Bone marrow smear:
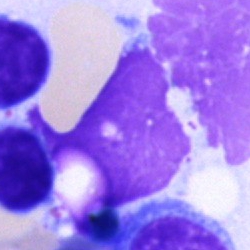Classification: artifact.